Bone marrow smear
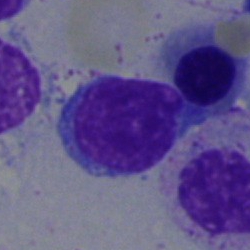

A lymphocyte.